Bone marrow smear · cropped around one cell — 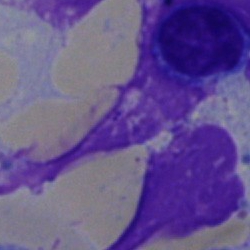
Cell at the center identified as an artifact.